Peripheral blood film. 100× oil immersion, 14.14 px/µm. Field centered on one cell:
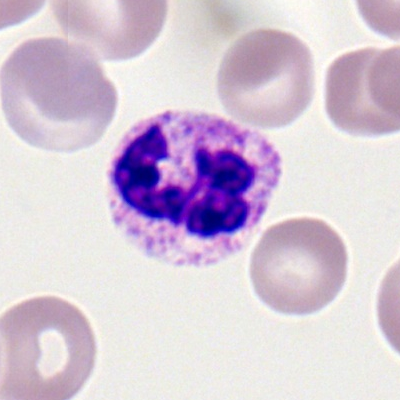
Q: What cell is this?
A: It is a neutrophil (segmented).